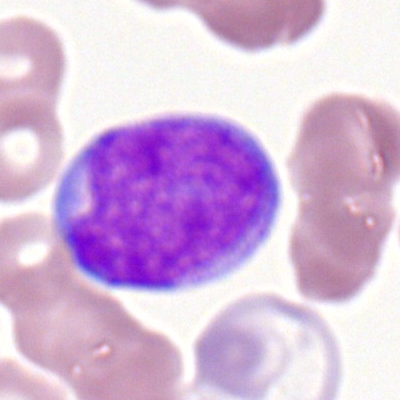
Q: What is shown here?
A: Myeloblast.